Peripheral blood film: 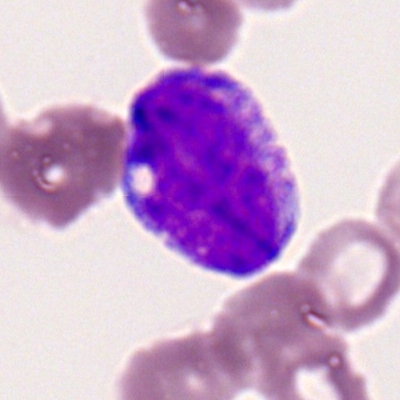
Cell type: myeloid blast.